Bone marrow smear. May-Grünwald-Giemsa/Pappenheim stain. 40× oil immersion — 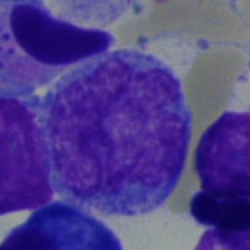The classification is blast cell.